Image size 250×250; bone marrow aspirate smear: 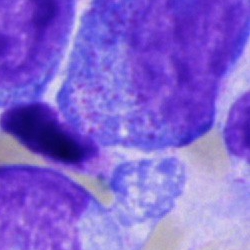

Progranulocyte.